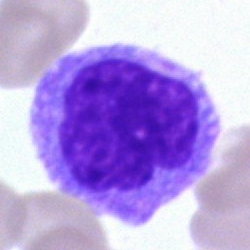Impression → monocyte.